Bone marrow smear
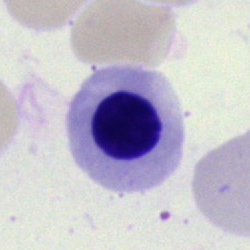

Q: What is shown here?
A: Erythroblast.